Image size 250×250. MGG-stained. Bone marrow smear
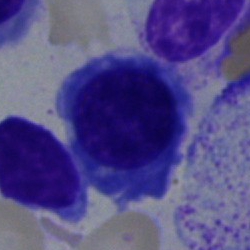

Q: Which cell type is shown here?
A: A normoblast.